250×250 · bone marrow aspirate smear
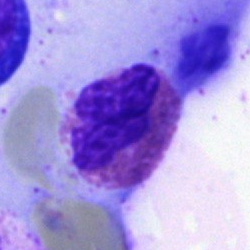
Morphological class: eosinophil.